Bone marrow smear · 40× oil immersion.
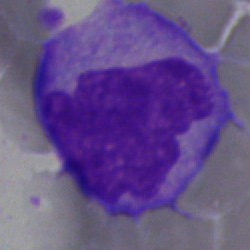

Showing a monocyte.